Bone marrow aspirate smear
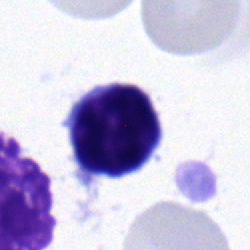

Morphology — lymphocyte.